Bone marrow aspirate smear. Field centered on one cell. Brightfield microscopy, 40× oil immersion:
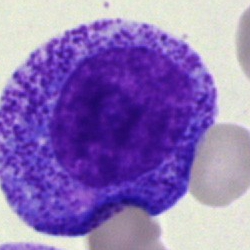

A progranulocyte.